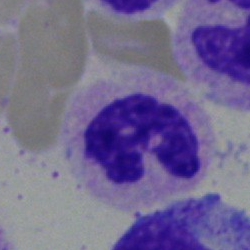

Morphology → promyelocyte.